40× oil immersion. Bone marrow smear — 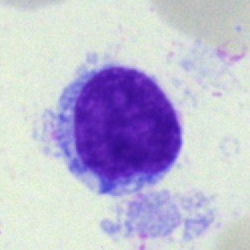 Morphological class = hairy cell.